Peripheral blood smear.
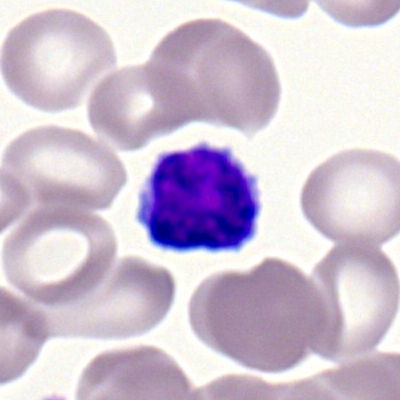
Showing a lymphocyte.